40× oil immersion; bone marrow smear.
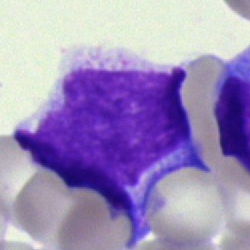
Morphological class — blast cell.